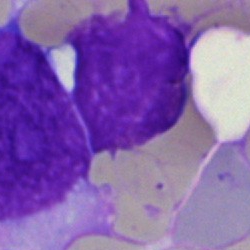Cell: artefact.